Bone marrow smear
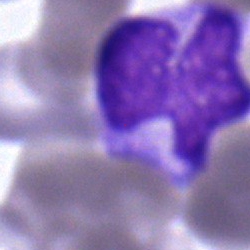Q: Which cell type is shown here?
A: Monocyte.